Bone marrow smear: 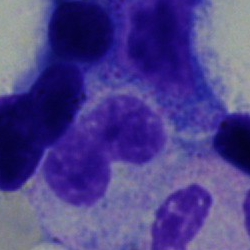
Impression — band neutrophil.